250×250 · bone marrow aspirate smear — 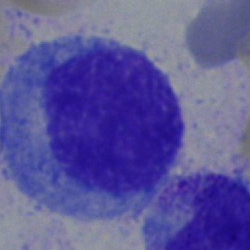
Q: What is the morphological classification of this cell?
A: Myelocyte.